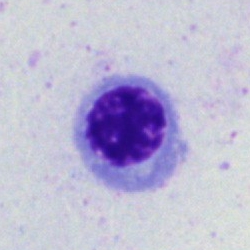 Cell — nucleated red cell.